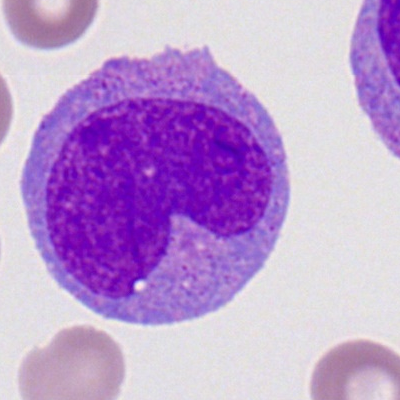 Q: What cell is this?
A: Myeloid blast.